Bone marrow smear — 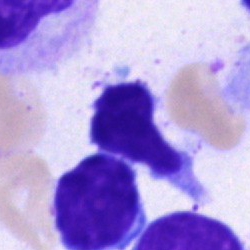 The classification is lymphocyte.